Brightfield microscopy, 40× oil immersion. Bone marrow smear: 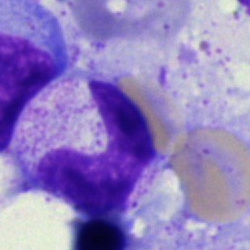 A band neutrophil.